250×250; bone marrow smear; brightfield microscopy, 40× oil immersion.
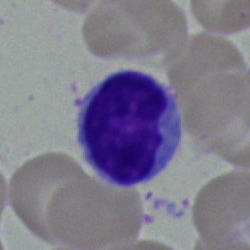

A lymphocyte.